40× oil immersion · bone marrow smear: 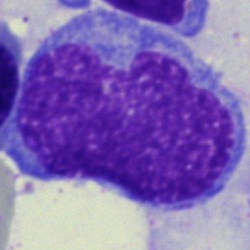 This is a monocyte.